Cell of interest centered in the field; Romanowsky-stained; peripheral blood smear
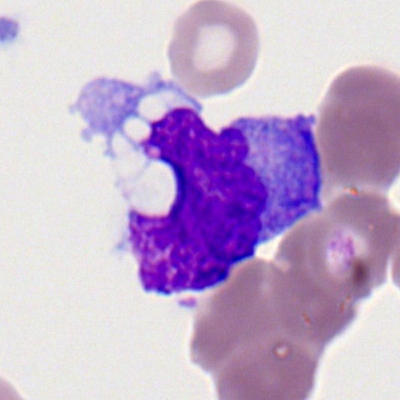Q: What cell is this?
A: A monocyte.